Bone marrow smear — 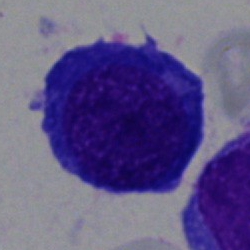

A normoblast.